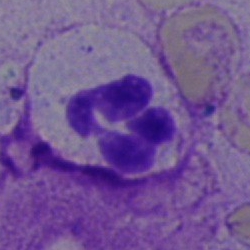 Morphology → neutrophil (segmented).